Bone marrow smear — 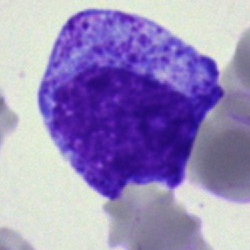

The morphological class is promyelocyte.